Bone marrow smear · cropped around one cell · 250×250 px: 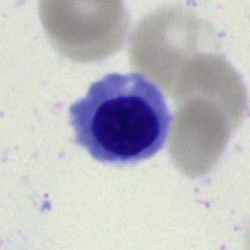Normoblast.